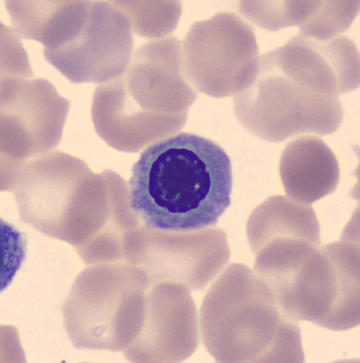

Morphology — normoblast. Peripheral blood smear. 360×363 px.